Bone marrow aspirate smear — 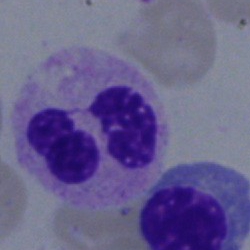
Q: Identify the cell.
A: Polymorphonuclear neutrophil.